Field centered on one cell · bone marrow smear · MGG-stained: 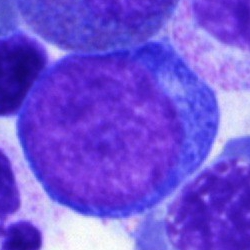This is a proerythroblast.